Bone marrow aspirate smear — 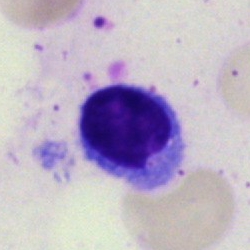

Impression → lymphocyte.